Bone marrow aspirate smear. Brightfield, 40× oil-immersion objective.
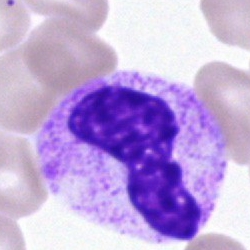Specimen: bone marrow smear.
Morphological class: band neutrophil.